Bone marrow aspirate smear — 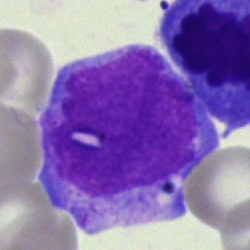The cell shown is a blast.